Bone marrow smear:
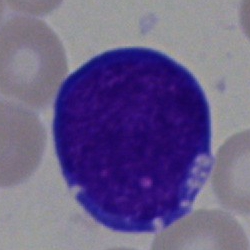

A blast cell.